Bone marrow aspirate smear · 40× objective, oil immersion · single-cell crop — 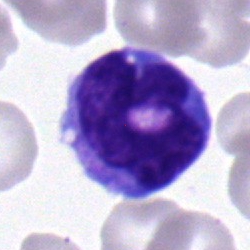Morphological class: monocyte.